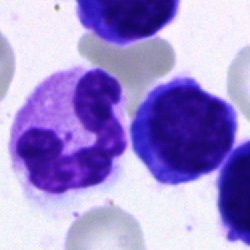Cell = polymorphonuclear neutrophil.